Bone marrow aspirate smear
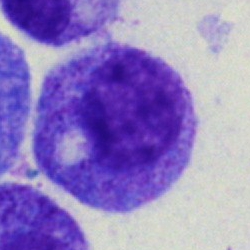

Showing a promyelocyte.